Bone marrow smear — 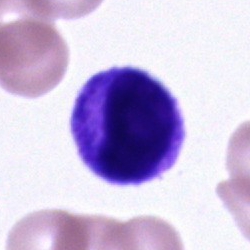
Morphology consistent with an unidentifiable cell.